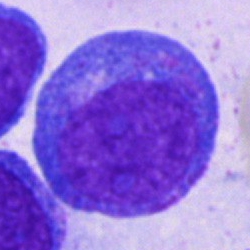

Specimen: bone marrow aspirate smear.
Cell: progranulocyte.